Bone marrow smear · brightfield microscopy, 40× oil immersion: 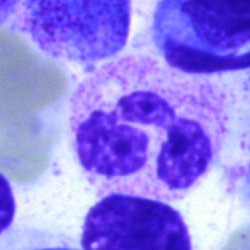

Cell type — neutrophil (segmented).